250×250 px. Bone marrow smear — 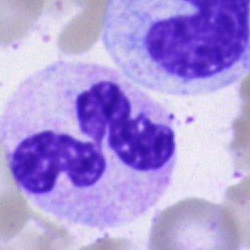
{"cell_type": "neutrophil (segmented)"}